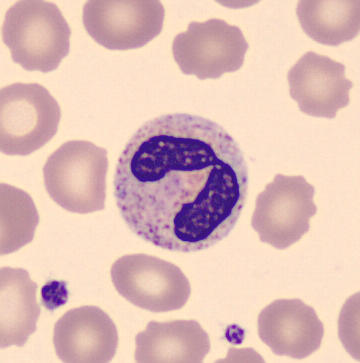

Peripheral blood smear showing a segmented neutrophil.